Peripheral blood film.
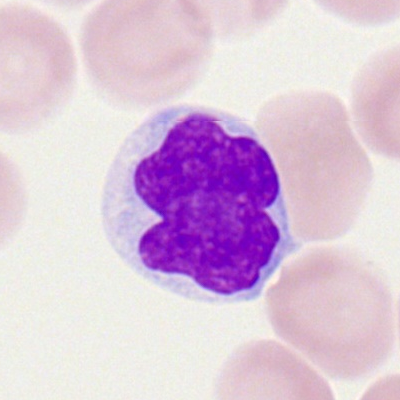

Impression → lymphocyte.